Cropped around one cell. Bone marrow aspirate smear: 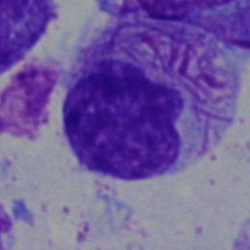

This is a faggot cell.